Pappenheim-stained; bone marrow smear:
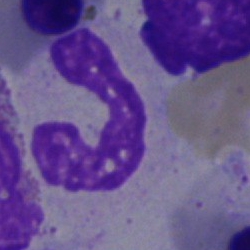

This is a neutrophil (segmented).